Bone marrow smear — 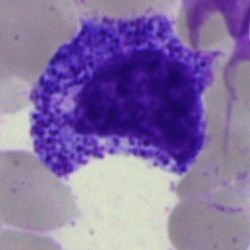A progranulocyte.